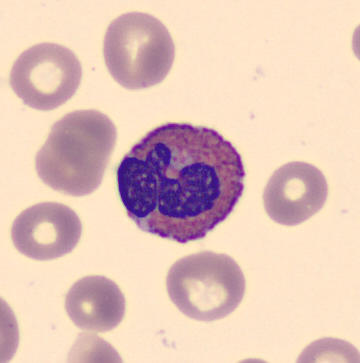 The classification is eosinophil.